Bone marrow aspirate smear. Cell of interest centered in the field — 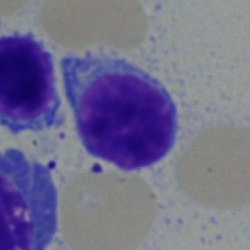

Specimen: bone marrow smear.
Classification: lymphocyte.